Bone marrow aspirate smear; MGG-stained
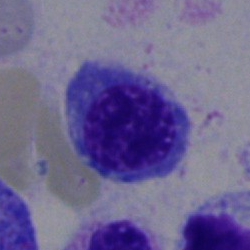
Cell — nucleated red cell.